Bone marrow smear — 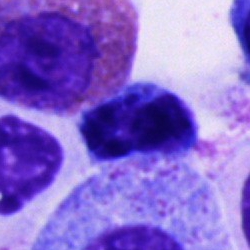
Showing an unidentifiable cell.